Pappenheim-stained. Bone marrow aspirate smear — 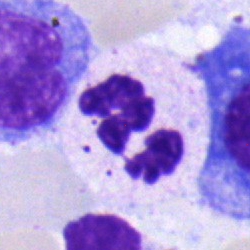

Specimen: bone marrow aspirate smear.
Cell: segmented neutrophil.